Cropped around one cell; May-Grünwald-Giemsa/Pappenheim stain; bone marrow smear
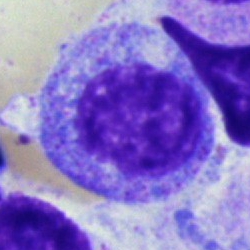

Q: What cell is this?
A: This is a progranulocyte.